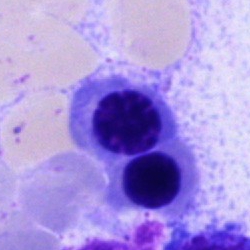
Q: Which cell type is shown here?
A: A normoblast.